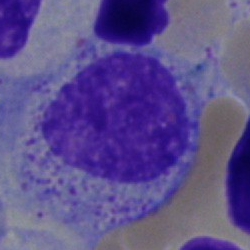 Specimen: bone marrow smear.
Classification: myelocyte.